Brightfield, 40× oil-immersion objective; MGG-stained; bone marrow aspirate smear
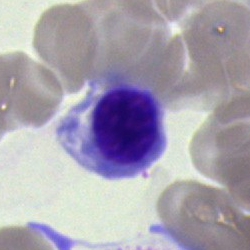The morphological class is normoblast.